Bone marrow aspirate smear
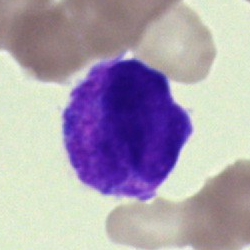Cell: blast.